May-Grünwald-Giemsa stain · 250×250 · bone marrow smear.
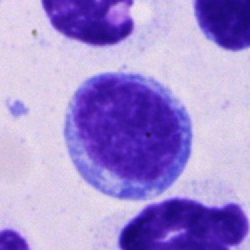
Lymphocyte.